Bone marrow aspirate smear:
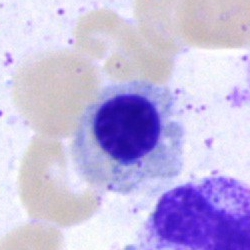

The classification is normoblast.